40× oil immersion. Field centered on one cell. Bone marrow aspirate smear — 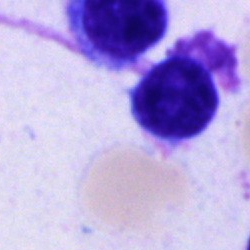 Showing a lymphocyte.